Single-cell crop · 250×250 · bone marrow smear:
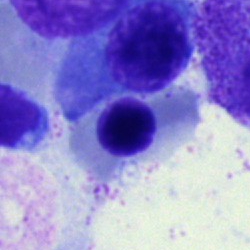

The morphological class is nucleated red cell.